Bone marrow aspirate smear
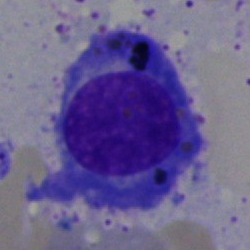
Cell type = plasma cell.